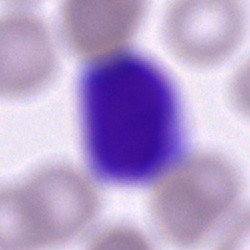 Q: Identify the cell.
A: An unidentifiable cell.